Cropped around one cell. Bone marrow smear. Image size 250×250
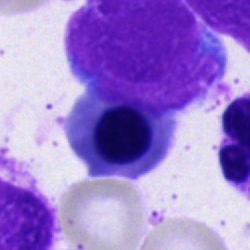 Q: What is the morphological classification of this cell?
A: This is a nucleated red blood cell.